Bone marrow aspirate smear:
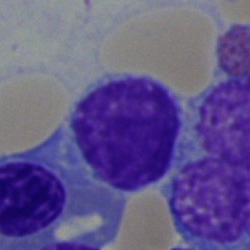The classification is lymphocyte.